250 by 250 pixels; bone marrow smear; brightfield, 40× oil-immersion objective — 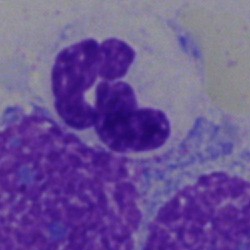The cell shown is a segmented neutrophil.